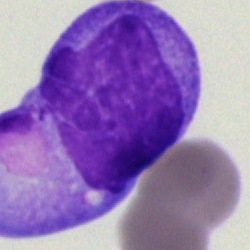 A blast on a bone marrow smear.